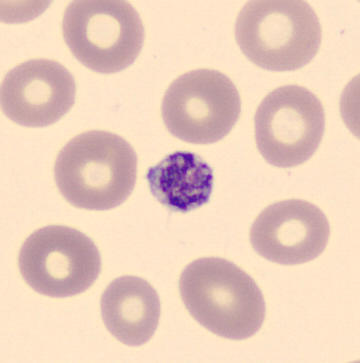 Classification = platelet (thrombocyte). Preparation: Peripheral blood film.